250×250 · bone marrow smear:
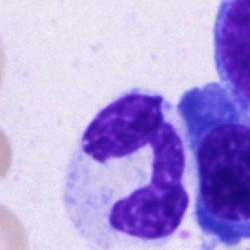
Q: What is shown here?
A: This is a segmented neutrophil.